Bone marrow smear.
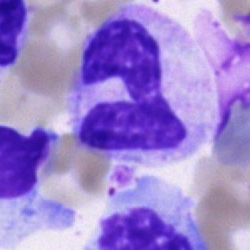Morphology consistent with a neutrophil (band).